Bone marrow aspirate smear · brightfield, 40× oil-immersion objective · May-Grünwald-Giemsa/Pappenheim stain.
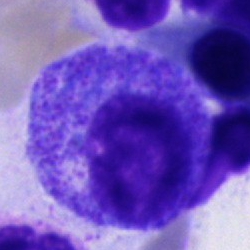
Q: Which cell type is shown here?
A: A promyelocyte.